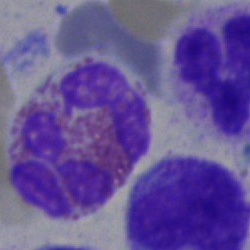 An eosinophil.